Brightfield microscopy, 40× oil immersion. Bone marrow smear
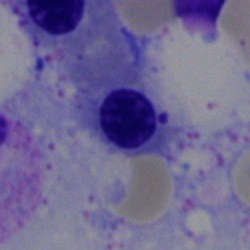

{"cell_type": "nucleated red cell"}